Bone marrow smear
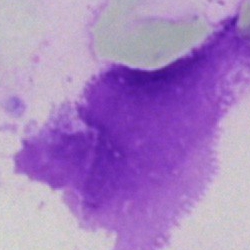 Cell = artifact.